Bone marrow aspirate smear:
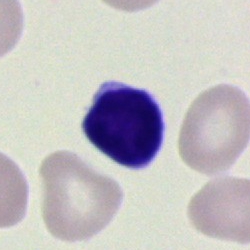

Specimen: bone marrow smear.
Cell type: lymphocyte.